Peripheral blood film
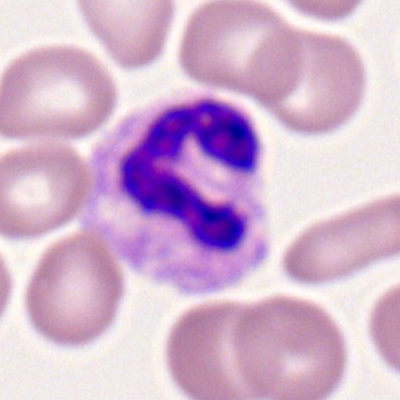Neutrophil (segmented).